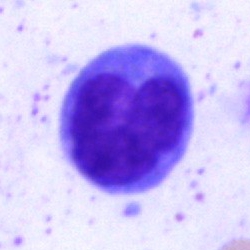
The cell shown is a monocyte.